Bone marrow smear; field centered on one cell: 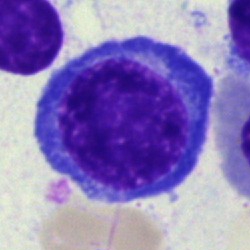Morphology consistent with a normoblast.